Bone marrow aspirate smear
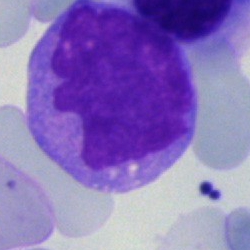 The classification is blast.